Pappenheim-stained; bone marrow smear
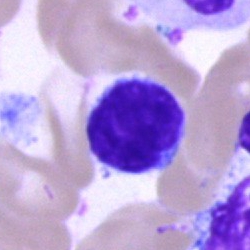 Lymphocyte.